Bone marrow aspirate smear. 40× oil immersion
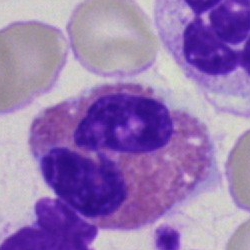
{"cell_type": "eosinophilic granulocyte"}